Bone marrow smear — 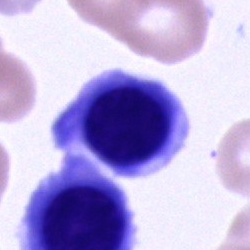 Morphology consistent with a nucleated red blood cell.